Bone marrow smear
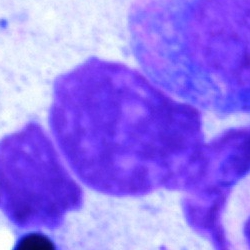
Cell = artifact.